Peripheral blood smear: 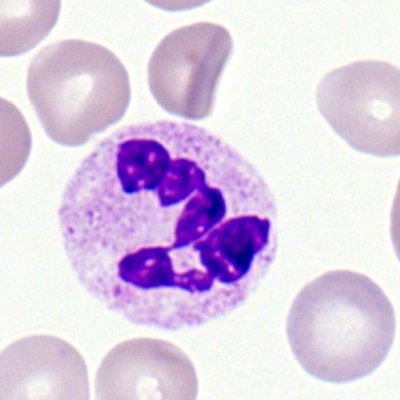 Specimen: peripheral blood film.
Cell: neutrophil (segmented).
Lineage: myeloid.